Bone marrow aspirate smear.
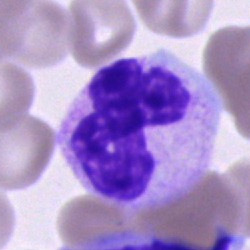
The morphological class is neutrophil (segmented).